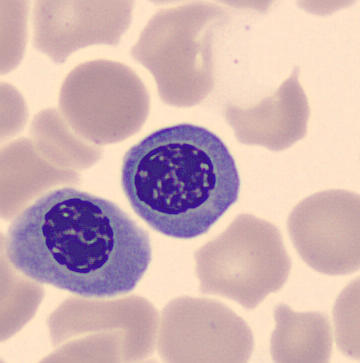
A nucleated red cell.